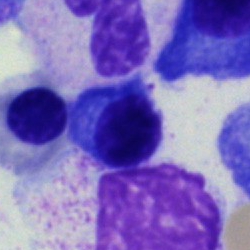Q: What is shown here?
A: A plasma cell.